Peripheral blood smear — 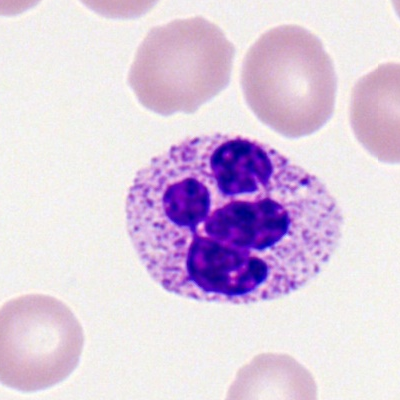
Cell: segmented neutrophil.